Bone marrow aspirate smear
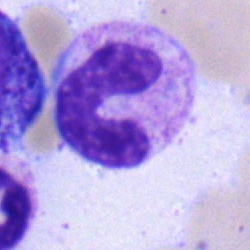 Stab cell.